May-Grünwald-Giemsa/Pappenheim stain · bone marrow aspirate smear · 250×250 px.
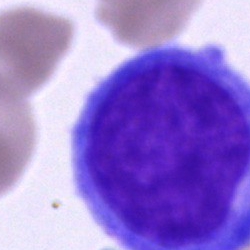

Cell at the center identified as a blast.